Bone marrow smear:
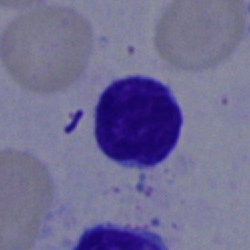
Cell type: lymphocyte.